Cell of interest centered in the field. 100× objective, oil immersion. Peripheral blood smear:
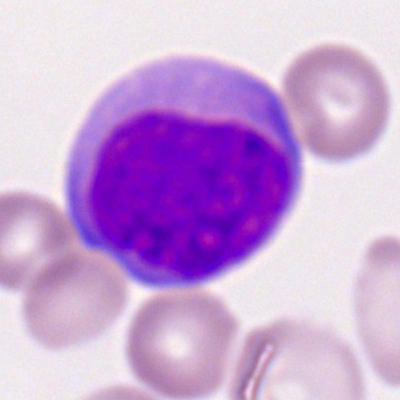Classification — myeloid blast.